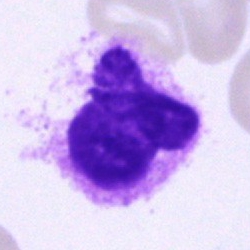
Showing a segmented neutrophil.